Bone marrow smear
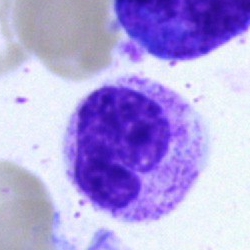Specimen: bone marrow aspirate smear.
Morphological class: stab cell.